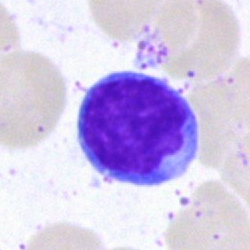
Morphology — lymphocyte.